Romanowsky-stained · peripheral blood film:
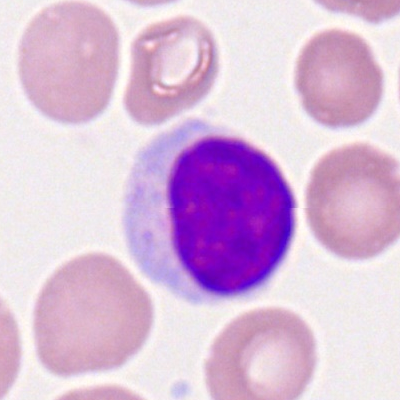 Impression — typical lymphocyte.